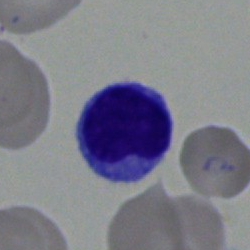 Impression → lymphocyte.